Cropped around one cell; bone marrow smear:
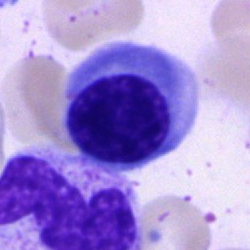Specimen: bone marrow aspirate smear.
Morphological class: nucleated red cell.